Bone marrow smear:
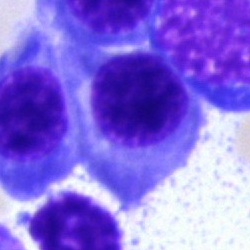Q: What cell is this?
A: It is a nucleated red blood cell.